Bone marrow aspirate smear
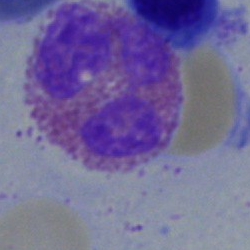

Cell = eosinophil.